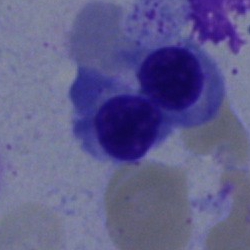

Cell — nucleated red blood cell.